Bone marrow smear · 40× oil immersion · May-Grünwald-Giemsa/Pappenheim stain — 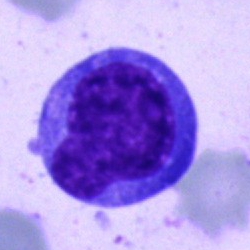
Impression → blast.